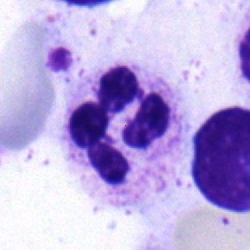 Bone marrow aspirate smear, cell at the center — segmented neutrophil.